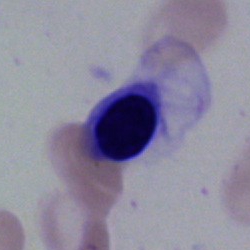

Nucleated red cell.